Bone marrow aspirate smear · 250×250 — 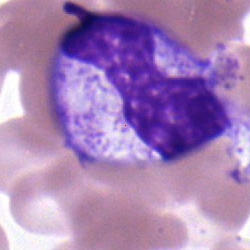
A stab cell.